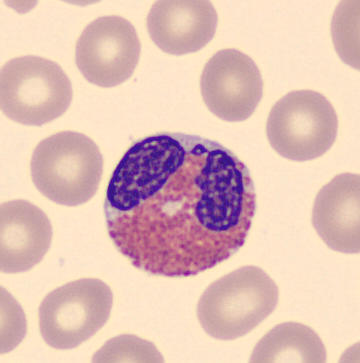 Peripheral blood film.

An eosinophilic granulocyte.